Bone marrow aspirate smear.
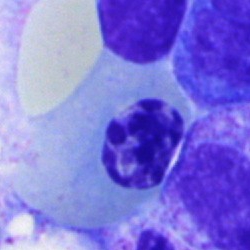Specimen: bone marrow aspirate smear.
Morphological class: normoblast.
Lineage: erythroid.